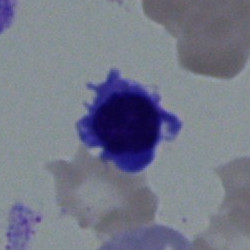 Bone marrow aspirate smear, cell at the center — lymphocyte.